40× objective, oil immersion · cell of interest centered in the field · bone marrow smear: 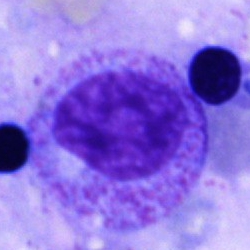Promyelocyte.